Bone marrow smear
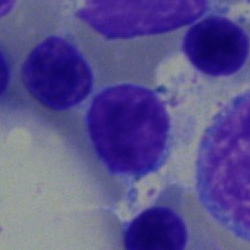
Morphology — lymphocyte.